250 by 250 pixels · bone marrow aspirate smear · brightfield microscopy, 40× oil immersion.
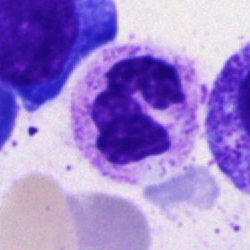

Cell type = segmented neutrophil.